Cropped around one cell. 250 by 250 pixels. Bone marrow smear.
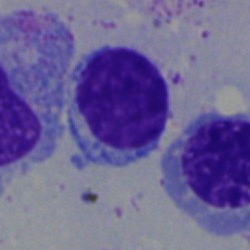Impression — lymphocyte.